Bone marrow aspirate smear · cropped around one cell — 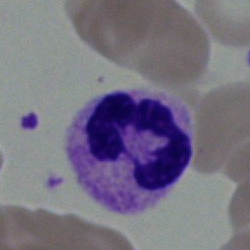The cell is segmented neutrophil.